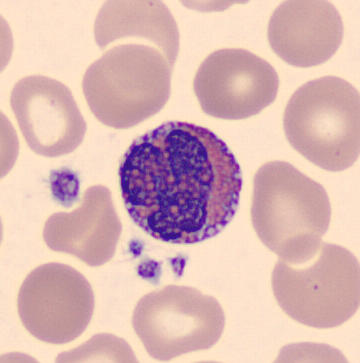 Image: Peripheral blood smear.

Cell type — eosinophil.